Cropped around one cell. Peripheral blood smear: 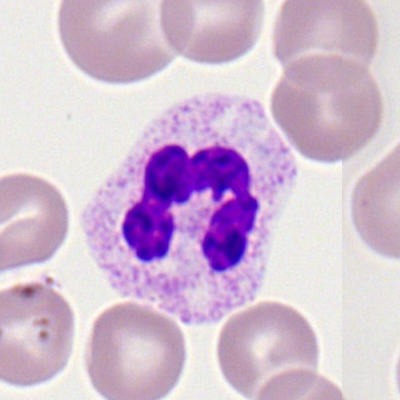 This is a polymorphonuclear neutrophil.